Bone marrow aspirate smear · May-Grünwald-Giemsa/Pappenheim stain:
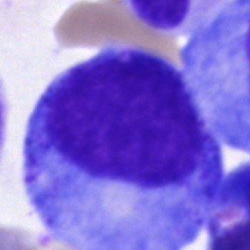

Morphology → promyelocyte.